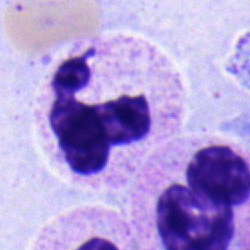
Q: Identify the cell.
A: It is a polymorphonuclear neutrophil.